250×250; bone marrow aspirate smear: 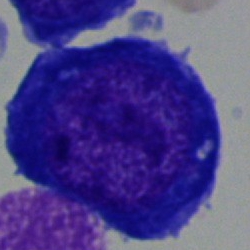
Specimen: bone marrow smear.
Morphological class: pronormoblast.
Lineage: erythroid.